Peripheral blood smear: 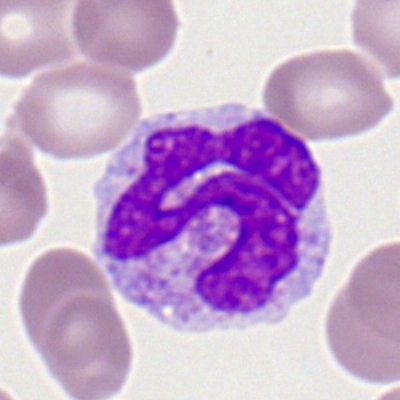Monocyte.